Peripheral blood smear.
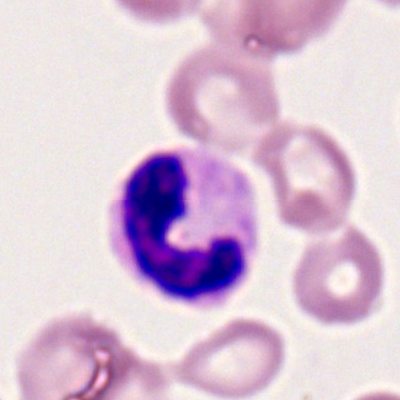
Specimen: peripheral blood film.
Morphological class: neutrophil (band).
Lineage: myeloid.